Bone marrow smear
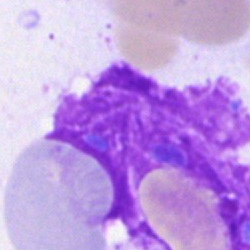 Specimen: bone marrow aspirate smear.
Cell type: artefact.